Bone marrow smear; May-Grünwald-Giemsa stain; brightfield microscopy, 40× oil immersion.
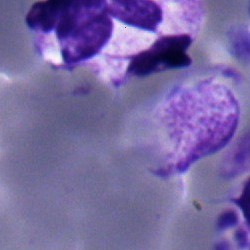 The cell shown is a segmented neutrophil.